Bone marrow aspirate smear.
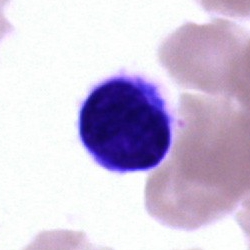

Morphological class = lymphocyte.